250×250; bone marrow aspirate smear; 40× oil immersion — 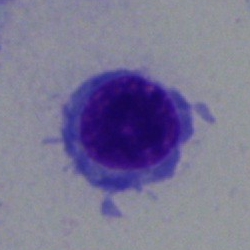
{"cell_type": "normoblast"}